Peripheral blood smear: 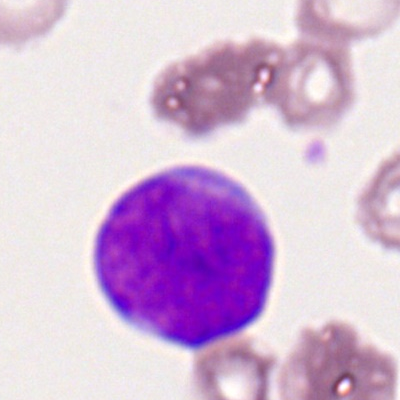
Morphology → myeloid blast.